40× objective, oil immersion; bone marrow smear: 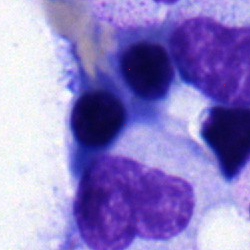
The cell shown is a promyelocyte.